40× objective, oil immersion · bone marrow smear:
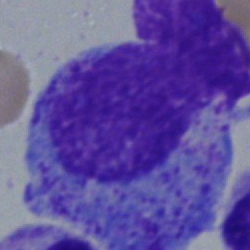

Impression — promyelocyte.